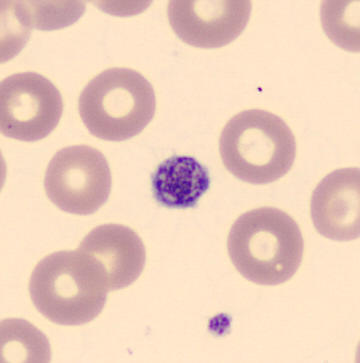 Morphology — platelet.